Bone marrow aspirate smear: 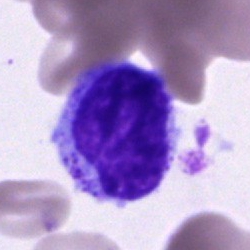

Impression → unidentifiable cell.